Bone marrow smear:
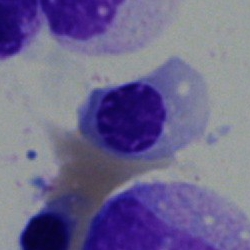

Cell type — erythroblast.